Bone marrow smear: 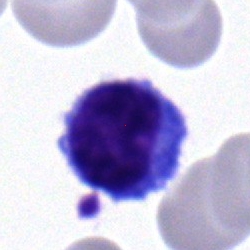 Q: What cell is this?
A: A lymphocyte.